Cropped around one cell; 250×250; bone marrow smear
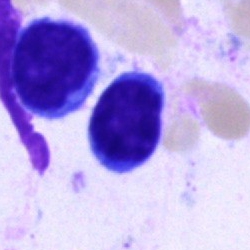 {"cell_type": "lymphocyte"}